Bone marrow smear
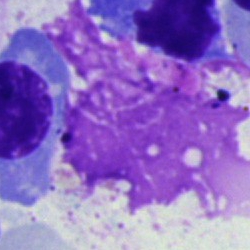

Cell at the center identified as an artifact.